Bone marrow aspirate smear:
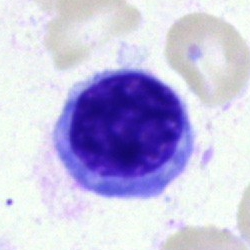Showing a normoblast.